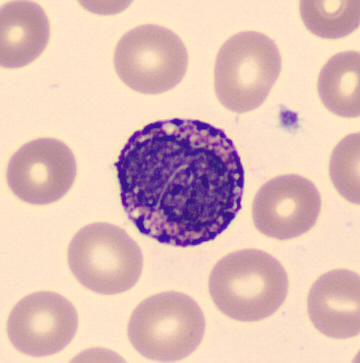
Preparation: Peripheral blood smear. The cell shown is a basophilic granulocyte.